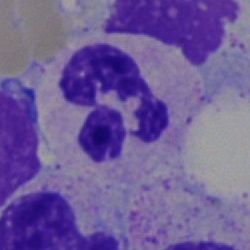 Specimen: bone marrow smear.
Morphological class: neutrophil (segmented).
Lineage: myeloid.